Bone marrow aspirate smear; single-cell crop.
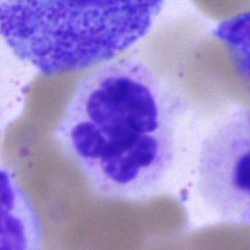 Morphology consistent with a neutrophil (segmented).